Bone marrow smear.
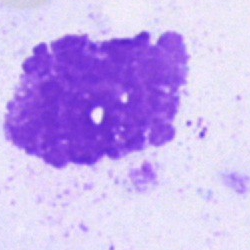Impression → artefact.